40× oil immersion · bone marrow aspirate smear:
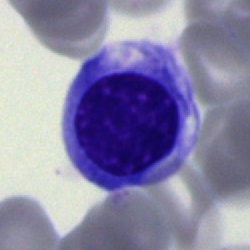

This is a nucleated red cell.